Pappenheim-stained. Bone marrow smear — 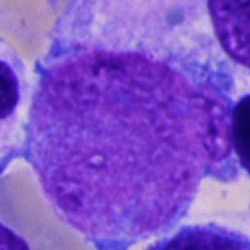Morphology consistent with an artifact.